Bone marrow smear
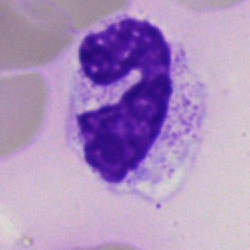

Q: What cell is this?
A: It is a neutrophil (segmented).